Bone marrow aspirate smear. 40× oil immersion.
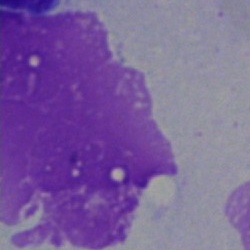 Q: What is shown here?
A: This is an artefact.